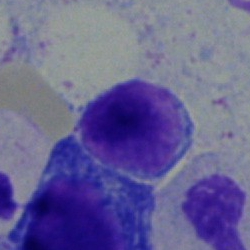
The cell type is lymphocyte.